Bone marrow smear:
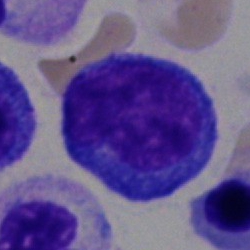

Showing a blast.